Bone marrow smear · 40× oil immersion · single-cell crop
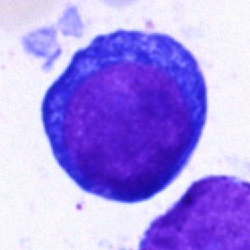 {"cell_type": "pronormoblast", "lineage": "erythroid"}